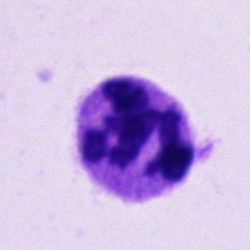

Morphology → polymorphonuclear neutrophil.